Bone marrow smear
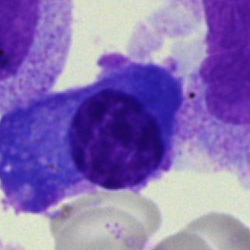
Impression — plasmacyte.